250×250 px; 40× objective, oil immersion; bone marrow smear:
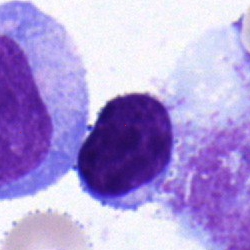

Morphology consistent with a lymphocyte.